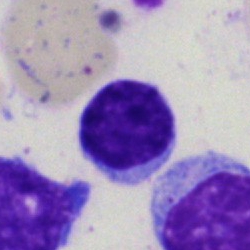

{"cell_type": "lymphocyte", "lineage": "lymphoid"}